May-Grünwald-Giemsa stain. Bone marrow aspirate smear:
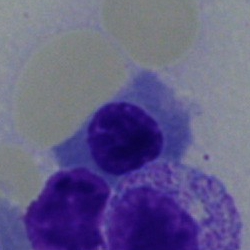

Specimen: bone marrow smear.
Cell: nucleated red cell.